Bone marrow aspirate smear
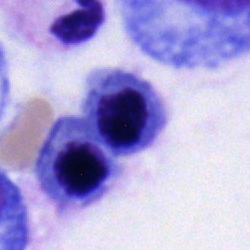

A nucleated red cell.